May-Grünwald-Giemsa stain · 40× objective, oil immersion · bone marrow aspirate smear.
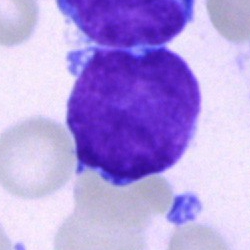

Cell = blast.